Bone marrow aspirate smear · field centered on one cell · image size 250×250.
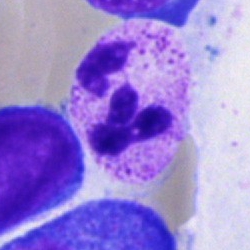
Neutrophil (segmented).